Bone marrow smear.
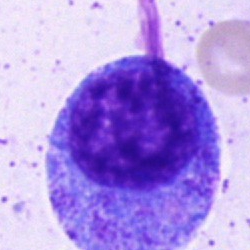 Cell type: progranulocyte.